Peripheral blood smear; cell of interest centered in the field.
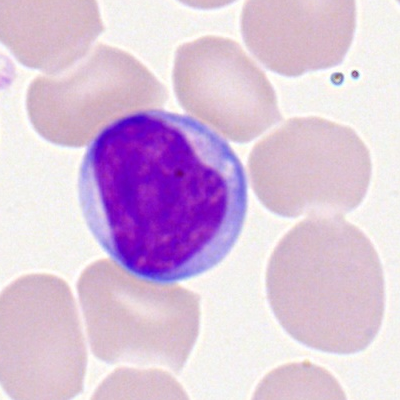
Q: What is the morphological classification of this cell?
A: Typical lymphocyte.